Bone marrow aspirate smear:
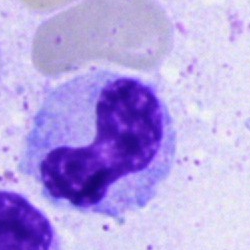 This is a neutrophil (segmented).